Bone marrow smear: 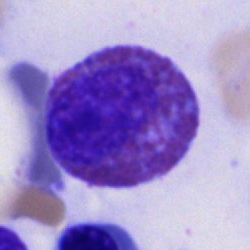 {"cell_type": "eosinophil"}